250×250 px; bone marrow aspirate smear.
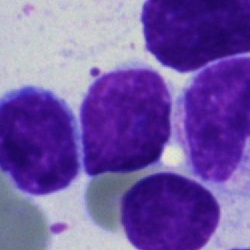 Cell: lymphocyte.